Bone marrow aspirate smear — 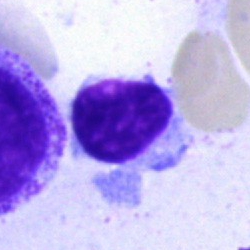

Morphological class: lymphocyte.